Peripheral blood smear — 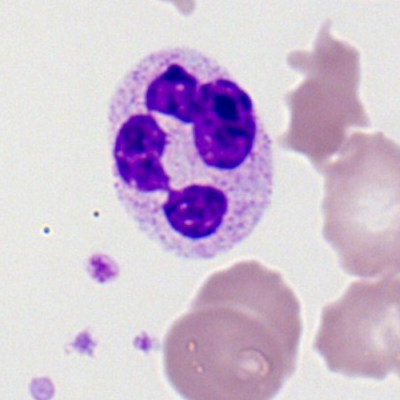
Specimen: peripheral blood smear.
Cell: segmented neutrophil.
Lineage: myeloid.